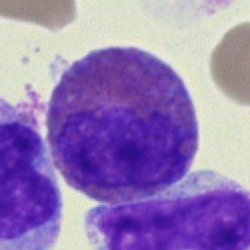

Classification = eosinophilic granulocyte.